Bone marrow smear; image size 250×250: 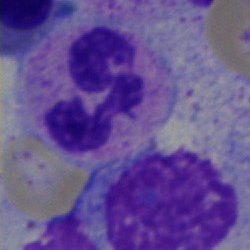 Impression → neutrophil (segmented).